Cropped around one cell. Bone marrow aspirate smear.
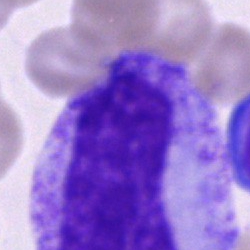

Morphology — progranulocyte.